Bone marrow aspirate smear: 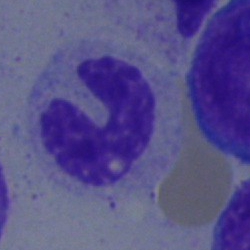

Specimen: bone marrow smear.
Cell type: neutrophil (band).